Romanowsky stain; peripheral blood smear — 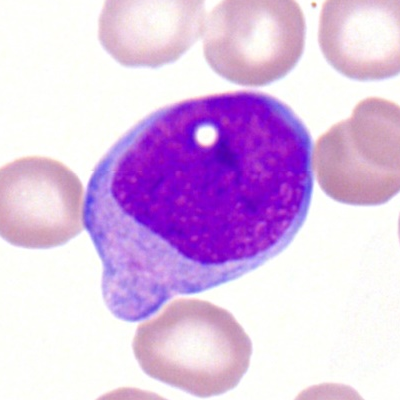

Morphological class = myeloblast.